Bone marrow aspirate smear
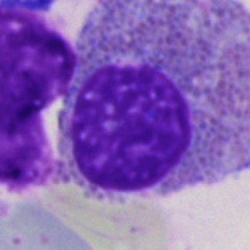

Morphology consistent with an eosinophilic granulocyte.